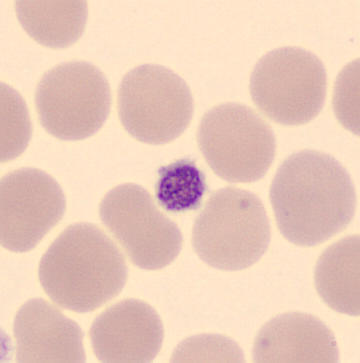Classification — platelet. Acquisition: 360×363; peripheral blood film.